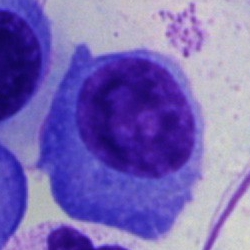{"cell_type": "plasmacyte"}